40× oil immersion; bone marrow smear
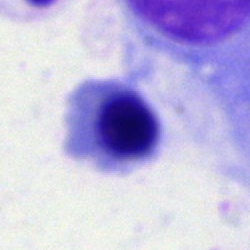 Specimen: bone marrow smear.
Cell type: normoblast.
Lineage: erythroid.